Bone marrow aspirate smear.
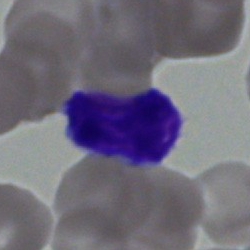

The morphological class is lymphocyte.